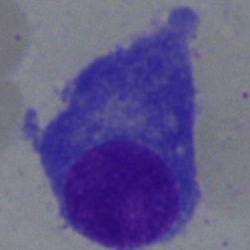
Q: What is shown here?
A: This is a plasma cell.